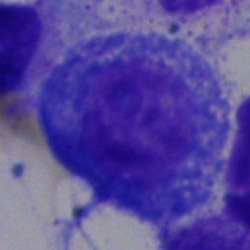Impression — promyelocyte.